Bone marrow aspirate smear: 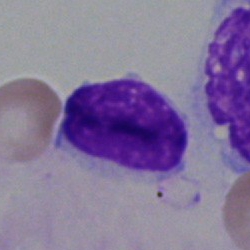 This is a lymphocyte.